Peripheral blood film. Cropped around one cell — 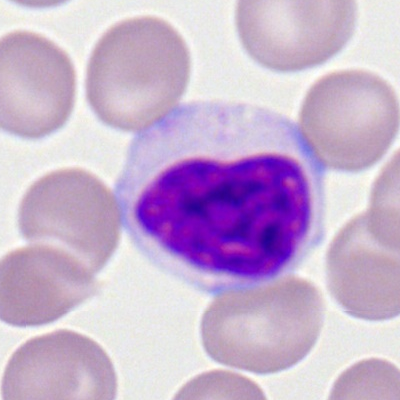

Impression — typical lymphocyte.